Bone marrow smear. Field centered on one cell — 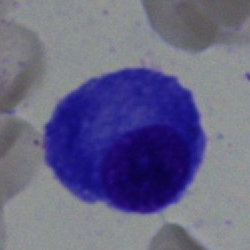
A plasma cell.